Field centered on one cell; bone marrow smear; 40× oil immersion — 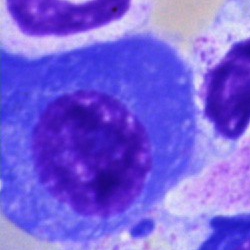

Showing a plasmacyte.